Field centered on one cell · bone marrow smear.
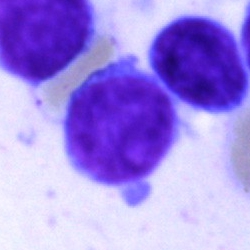

Q: Which cell type is shown here?
A: A lymphocyte.